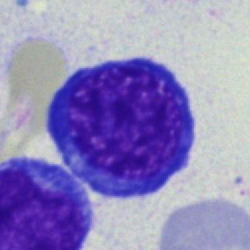

The classification is nucleated red cell.